Image size 250×250 · bone marrow smear.
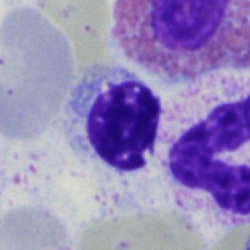
Specimen: bone marrow aspirate smear.
Morphological class: nucleated red cell.